May-Grünwald-Giemsa stain. Bone marrow smear
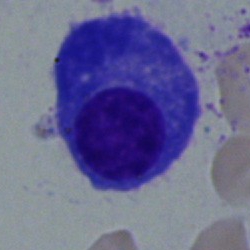
{"cell_type": "plasma cell", "lineage": "lymphoid"}